Bone marrow aspirate smear.
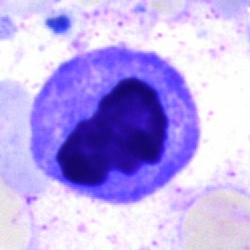

An artefact.